Bone marrow smear; cropped around one cell; May-Grünwald-Giemsa/Pappenheim stain: 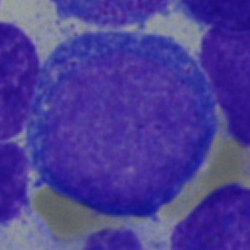Q: Identify the cell.
A: This is a blast.